Bone marrow smear:
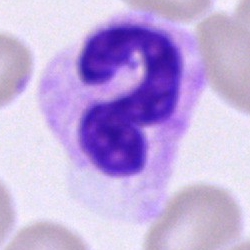

This is a stab cell.